Bone marrow smear: 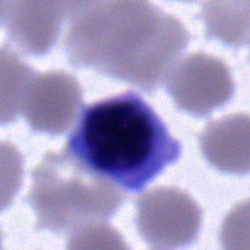
Classification — nucleated red blood cell.